Peripheral blood film:
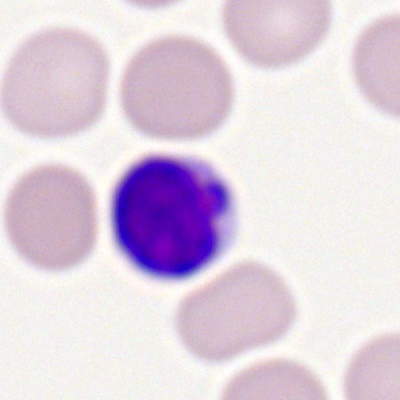 Specimen: peripheral blood film.
Morphological class: typical lymphocyte.